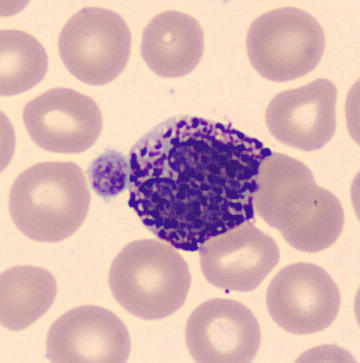Peripheral blood smear. 360×363. May Grünwald-Giemsa stain.

Q: Which cell type is shown here?
A: Basophilic granulocyte.